Single-cell crop; bone marrow smear; 250 by 250 pixels
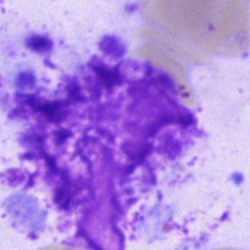

Specimen: bone marrow smear.
Cell: artefact.